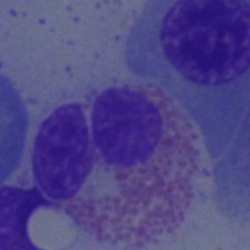
{"cell_type": "eosinophilic granulocyte", "lineage": "myeloid"}